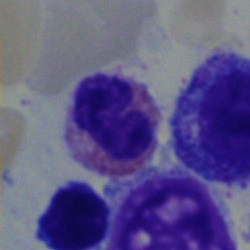Morphology consistent with an eosinophilic granulocyte.